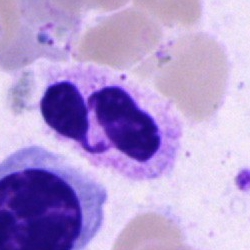Q: Identify the cell.
A: This is a polymorphonuclear neutrophil.